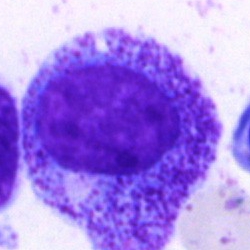
Morphological class: progranulocyte.